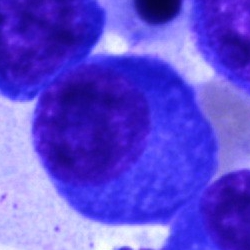

The morphological class is plasma cell.